Bone marrow aspirate smear; cropped around one cell; brightfield, 40× oil-immersion objective:
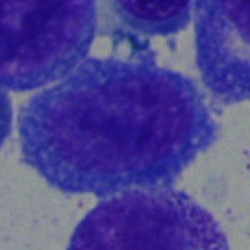Cell type — pronormoblast.